May-Grünwald-Giemsa/Pappenheim stain; bone marrow aspirate smear.
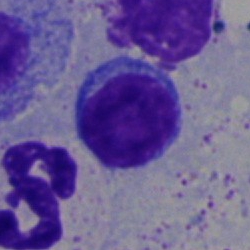
{"cell_type": "lymphocyte", "lineage": "lymphoid"}